Romanowsky stain; peripheral blood film.
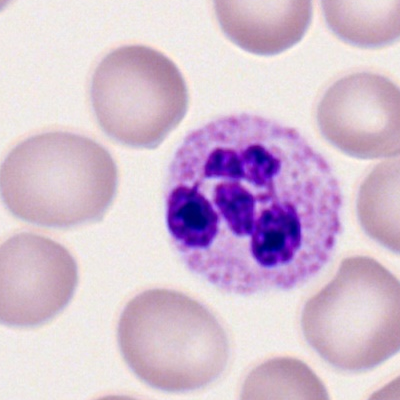 Specimen: peripheral blood smear.
Cell type: segmented neutrophil.
Lineage: myeloid.